MGG-stained. Bone marrow smear. Image size 250×250 — 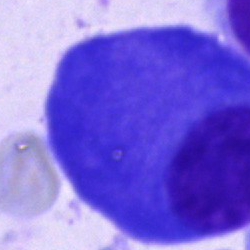

This is a plasma cell.